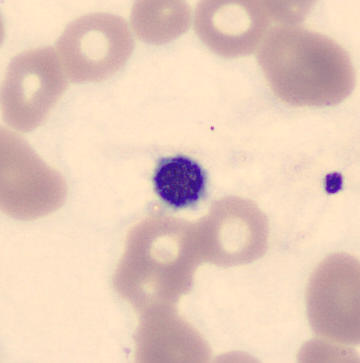
Morphology consistent with a platelet.